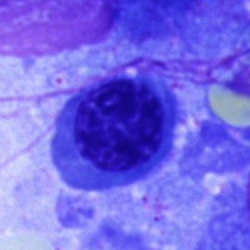
Specimen: bone marrow aspirate smear.
Cell type: nucleated red cell.
Lineage: erythroid.